Peripheral blood film. CellaVision DM96 digital cell image
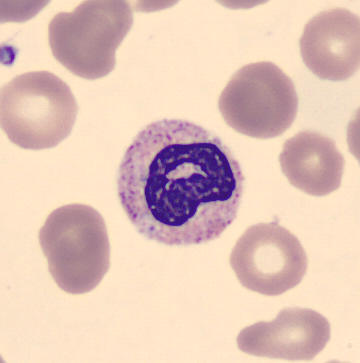
Q: What cell is this?
A: A band neutrophil.